Bone marrow smear · single-cell crop
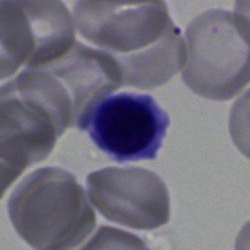

Morphology — nucleated red cell.